Bone marrow aspirate smear: 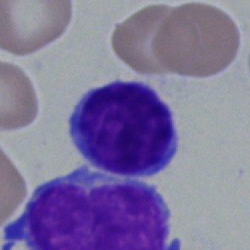Specimen: bone marrow aspirate smear.
Classification: lymphocyte.
Lineage: lymphoid.